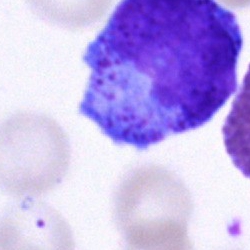
Q: Which cell type is shown here?
A: A progranulocyte.